Bone marrow aspirate smear:
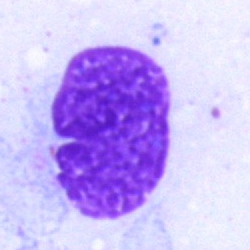
Q: What is shown here?
A: It is an artefact.